Bone marrow aspirate smear — 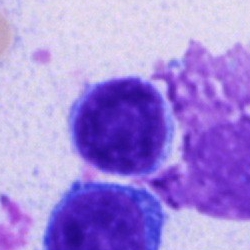 A lymphocyte.